MGG-stained; 40× oil immersion; bone marrow smear — 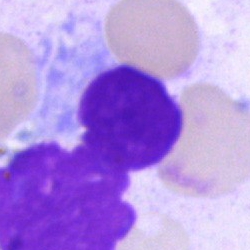 Specimen: bone marrow smear.
Classification: artifact.